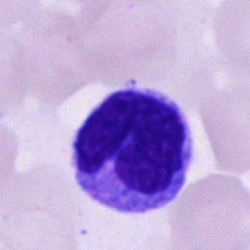

{"cell_type": "monocyte", "lineage": "myeloid"}